Peripheral blood film:
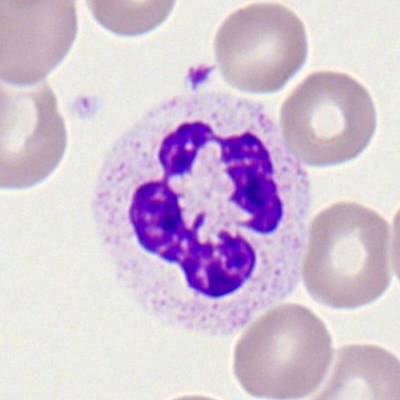Classification — segmented neutrophil.